40× oil immersion. MGG-stained. Bone marrow smear.
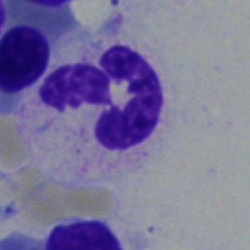

Classification = neutrophil (segmented).